Cell of interest centered in the field. Bone marrow smear. Brightfield microscopy, 40× oil immersion
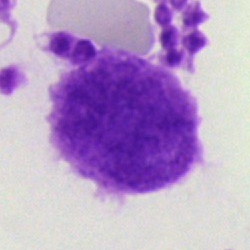Impression → artifact.